Bone marrow smear — 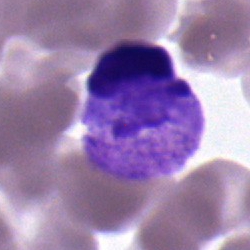
Showing an eosinophil.